Bone marrow smear
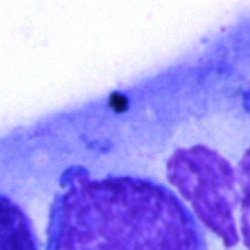 Showing an artifact.